Bone marrow smear · 250×250: 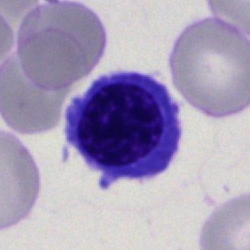

{"cell_type": "erythroblast", "lineage": "erythroid"}